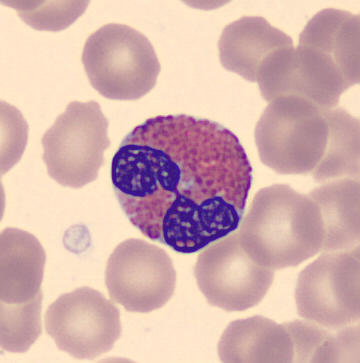

Image size 360×363 · May Grünwald-Giemsa stain · peripheral blood film.
Q: What is the morphological classification of this cell?
A: It is an eosinophil.